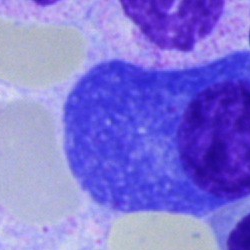
Impression → plasma cell.